400×400 px · peripheral blood film
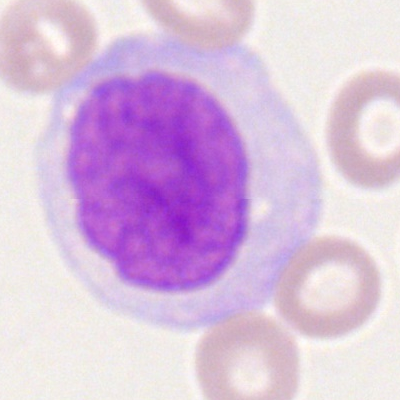
Q: What is the morphological classification of this cell?
A: Monocyte.